Peripheral blood smear:
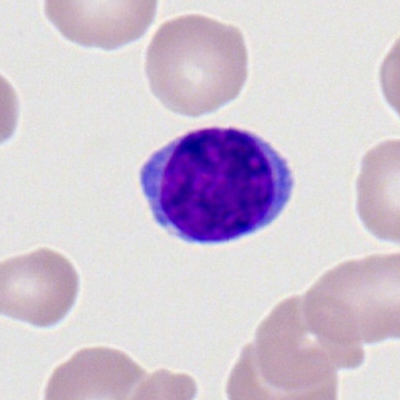

Specimen: peripheral blood film.
Classification: typical lymphocyte.